Bone marrow smear; 40× objective, oil immersion:
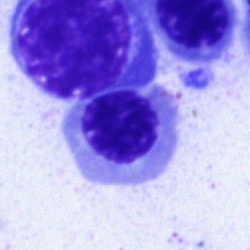

Morphological class — erythroblast.